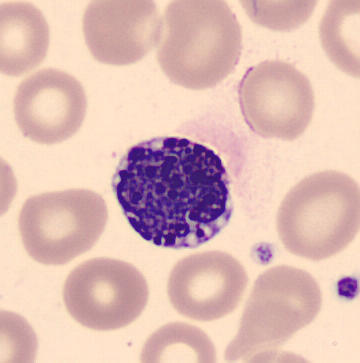 A basophilic granulocyte.
Peripheral blood film.